Bone marrow smear. May-Grünwald-Giemsa stain — 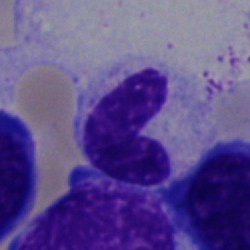 Cell at the center identified as a band neutrophil.